250×250; May-Grünwald-Giemsa/Pappenheim stain; bone marrow smear — 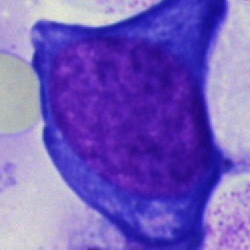Classification — pronormoblast.